Bone marrow aspirate smear · MGG-stained.
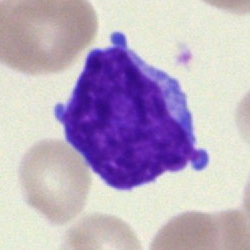{"cell_type": "blast"}